Bone marrow aspirate smear
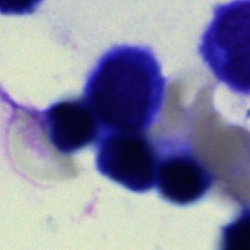

The cell shown is an artifact.